Brightfield, 40× oil-immersion objective · bone marrow smear.
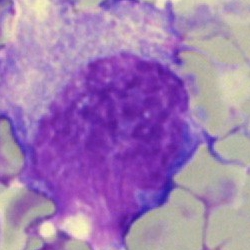
Artefact.